250×250 · bone marrow aspirate smear · MGG-stained.
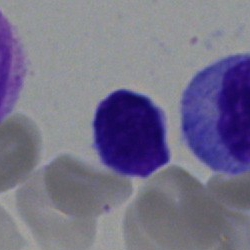 Morphology → lymphocyte.